Bone marrow smear.
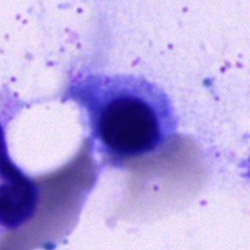
Showing a nucleated red cell.